Bone marrow aspirate smear · May-Grünwald-Giemsa/Pappenheim stain: 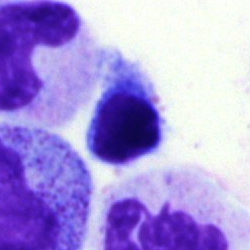 Showing a lymphocyte.